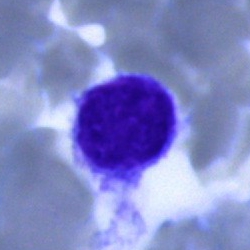

Cell — lymphocyte.